Bone marrow smear.
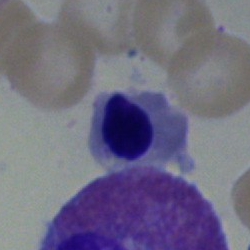

Q: Identify the cell.
A: It is an erythroblast.